Romanowsky stain · peripheral blood smear · 400×400 px
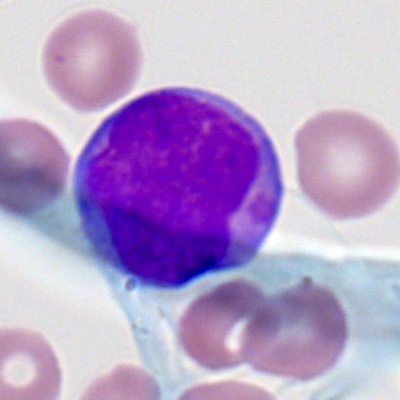Morphology consistent with a myeloblast.